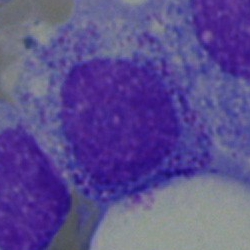

Specimen: bone marrow smear.
Classification: myelocyte.